Peripheral blood smear. M8 digital microscope (Precipoint), 100× oil immersion: 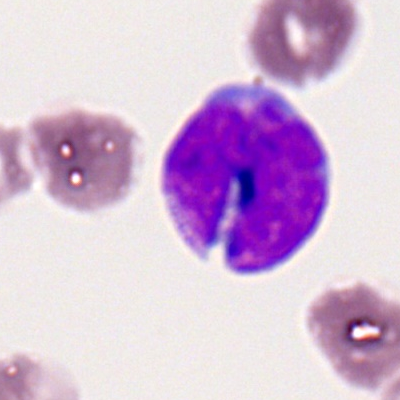

A myeloblast.